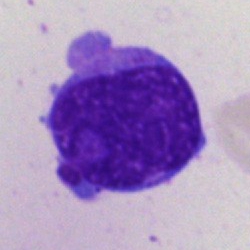

Morphological class = blast cell.